Image size 250×250. Cropped around one cell. Bone marrow smear: 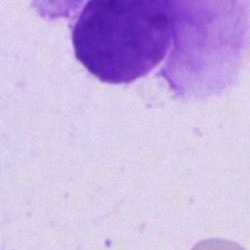 Cell type — artifact.